Single-cell crop. 400×400 px. Peripheral blood smear
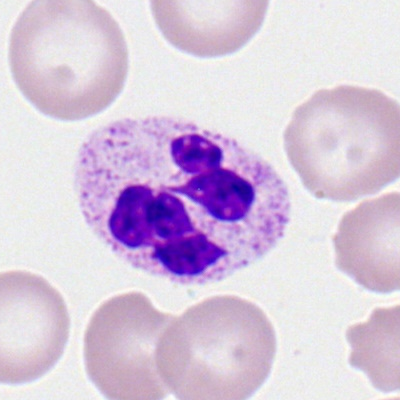 Polymorphonuclear neutrophil.